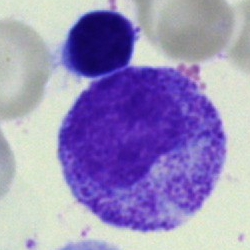The classification is progranulocyte.